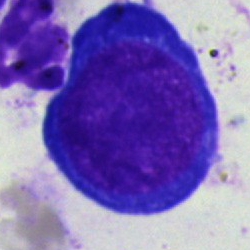This is a pronormoblast.